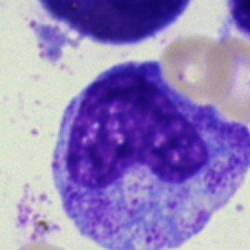Impression → progranulocyte.